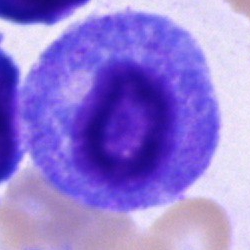

Q: What is shown here?
A: It is a progranulocyte.